Bone marrow smear:
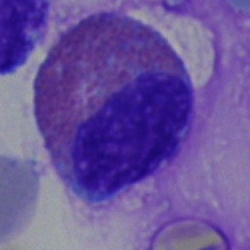

Q: What is the morphological classification of this cell?
A: An eosinophilic granulocyte.